250 by 250 pixels. Brightfield microscopy, 40× oil immersion. Bone marrow aspirate smear:
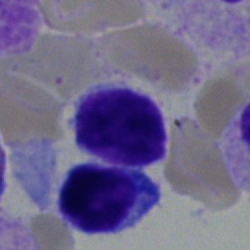

Classification: lymphocyte.